May-Grünwald-Giemsa stain · bone marrow aspirate smear
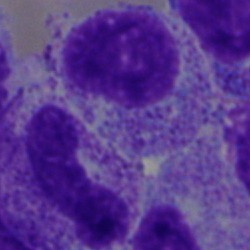This is a myelocyte.